MGG-stained. Bone marrow smear — 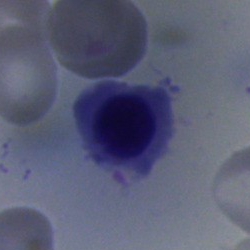A normoblast.